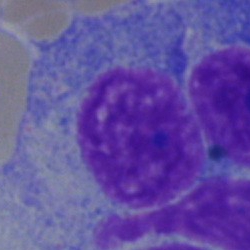 Q: Identify the cell.
A: A plasmacyte.